Bone marrow smear
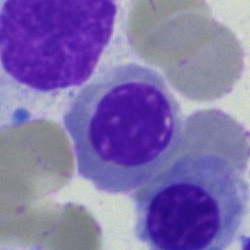
A nucleated red cell.